Bone marrow aspirate smear: 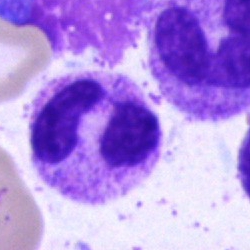 {"cell_type": "polymorphonuclear neutrophil", "lineage": "myeloid"}